Bone marrow aspirate smear
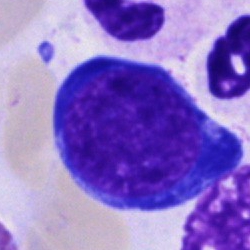Morphology consistent with a pronormoblast.